Bone marrow smear
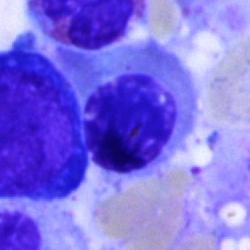 The cell is normoblast.